Bone marrow smear
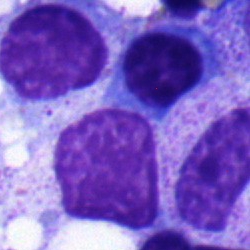
Cell at the center identified as a normoblast.